Bone marrow aspirate smear.
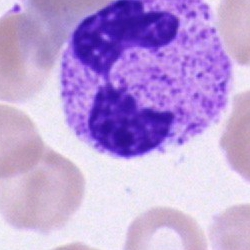 A neutrophil (segmented).